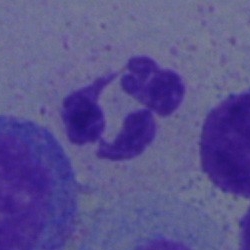 Q: What is shown here?
A: Polymorphonuclear neutrophil.